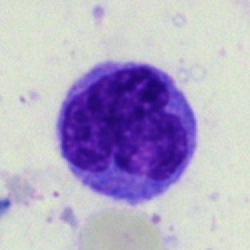

Cell type: monocyte.